Bone marrow aspirate smear — 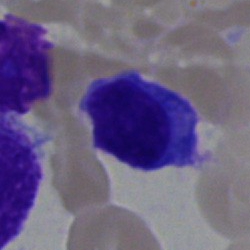
Specimen: bone marrow smear.
Classification: plasmacyte.
Lineage: lymphoid.